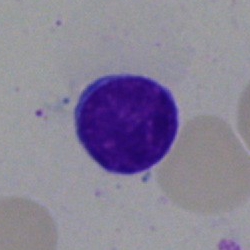 Q: What is shown here?
A: This is a lymphocyte.